Bone marrow smear. Brightfield microscopy, 40× oil immersion — 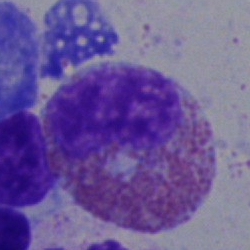 Morphology consistent with an eosinophilic granulocyte.